Peripheral blood film
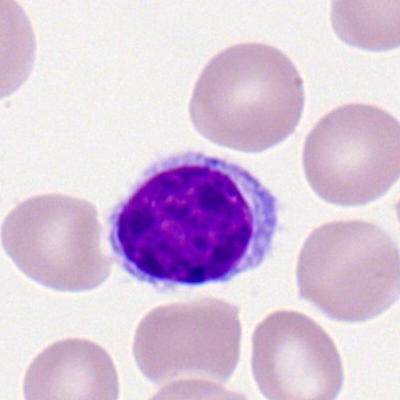 Morphological class = typical lymphocyte.